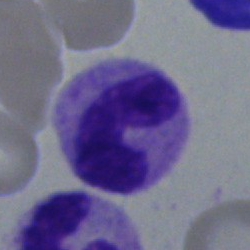This is a stab cell.